Bone marrow smear
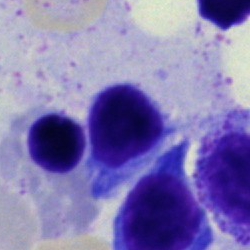

Morphological class — lymphocyte.